Bone marrow smear
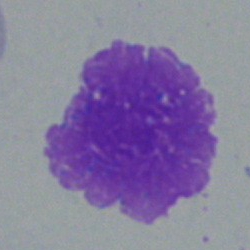
Cell type: artifact.